Bone marrow smear:
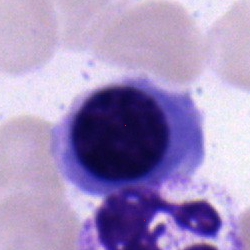

Impression — erythroblast.